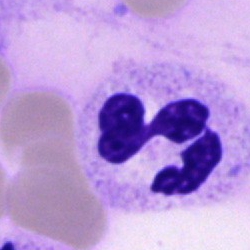 Cell type = polymorphonuclear neutrophil.